250 by 250 pixels. Bone marrow smear.
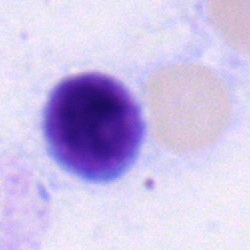

Q: What is the morphological classification of this cell?
A: It is a lymphocyte.